Bone marrow smear — 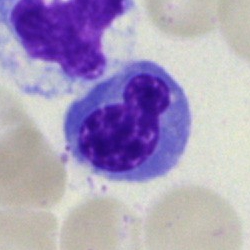

Q: What is shown here?
A: A nucleated red blood cell.